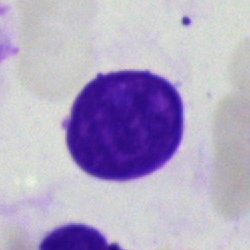Morphology → artefact.